Peripheral blood film
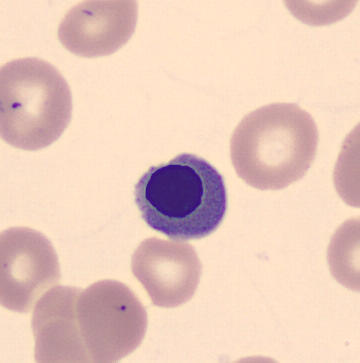Nucleated red cell.